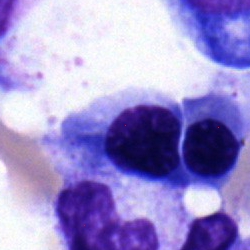 Classification = nucleated red blood cell.